May-Grünwald-Giemsa stain. Bone marrow smear
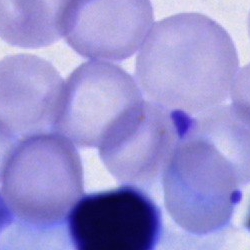 Specimen: bone marrow smear.
Cell type: unidentifiable cell.